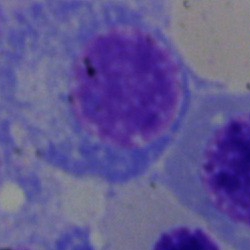 Classification — plasma cell.